Peripheral blood smear
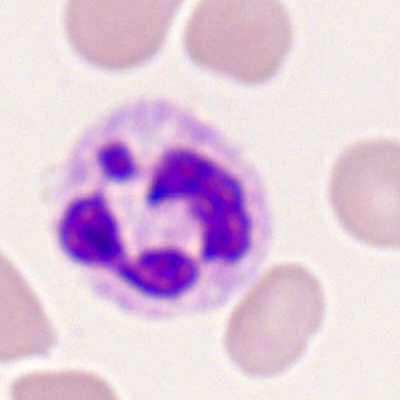 The cell type is segmented neutrophil.